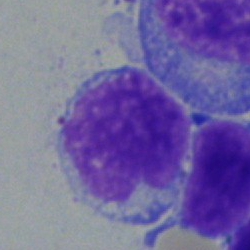 Classification = lymphocyte.